Bone marrow smear:
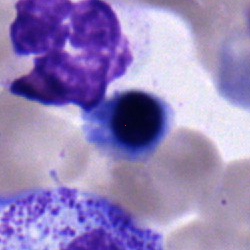Impression — nucleated red cell.